Bone marrow aspirate smear — 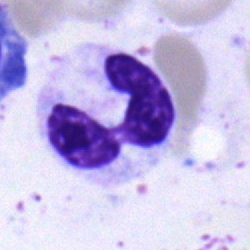The cell shown is a segmented neutrophil.